250×250; bone marrow aspirate smear; MGG-stained — 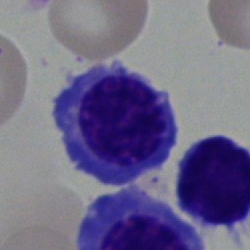 Q: What is shown here?
A: An erythroblast.